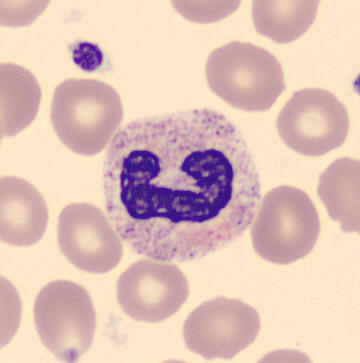 Classification — polymorphonuclear neutrophil.
Peripheral blood smear. May-Grünwald-Giemsa-stained.